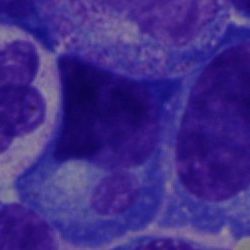 Specimen: bone marrow aspirate smear.
Cell: plasmacyte.